Bone marrow aspirate smear: 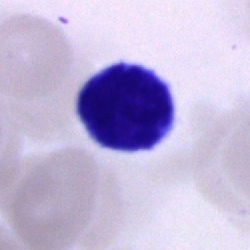
Specimen: bone marrow smear.
Cell: lymphocyte.